May-Grünwald-Giemsa/Pappenheim stain. Brightfield, 40× oil-immersion objective. Bone marrow aspirate smear:
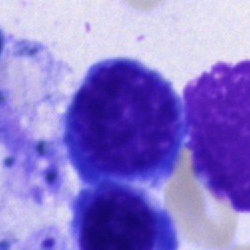 Cell type: nucleated red cell.